Bone marrow aspirate smear; 250×250:
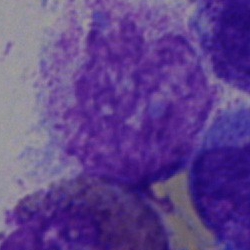 Morphology — artifact.